Bone marrow aspirate smear.
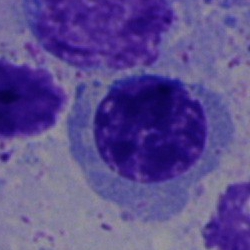Showing a nucleated red cell.